Bone marrow smear. 250×250 px.
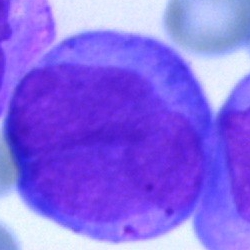Impression — blast.